Bone marrow smear.
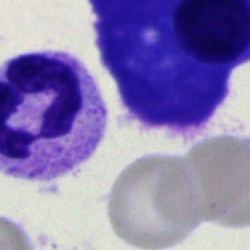 This is a segmented neutrophil.